Bone marrow aspirate smear — 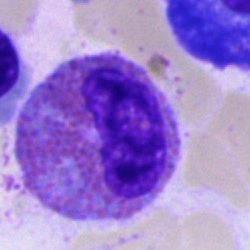

Classification — eosinophil.